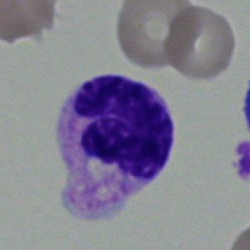
The cell is polymorphonuclear neutrophil.